Bone marrow aspirate smear: 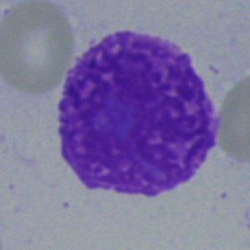Q: What is shown here?
A: It is an artefact.